Bone marrow smear:
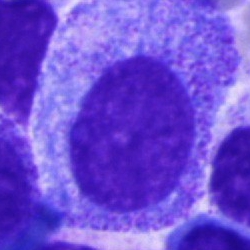
Cell type: progranulocyte.